Single-cell crop; May-Grünwald-Giemsa/Pappenheim stain; bone marrow aspirate smear:
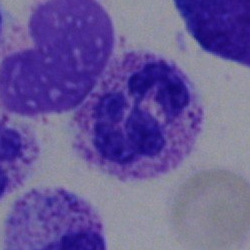

The cell type is segmented neutrophil.